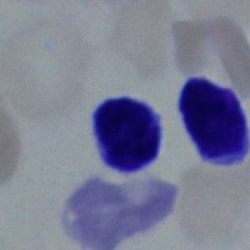

Q: What is the morphological classification of this cell?
A: It is a lymphocyte.